Bone marrow smear — 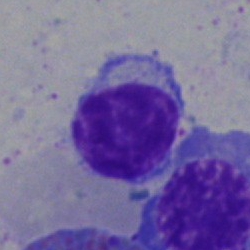
Q: What is the morphological classification of this cell?
A: It is a lymphocyte.